Field centered on one cell · brightfield, 40× oil-immersion objective · bone marrow aspirate smear: 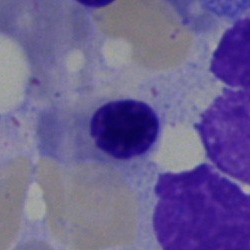
Q: What is shown here?
A: Erythroblast.